Brightfield microscopy, 40× oil immersion. Bone marrow smear — 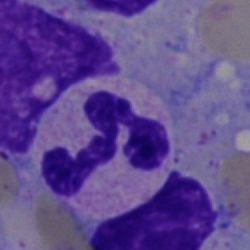 Q: Which cell type is shown here?
A: It is a polymorphonuclear neutrophil.